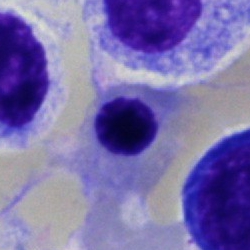Q: What is the morphological classification of this cell?
A: This is a nucleated red blood cell.